Bone marrow smear. 40× oil immersion:
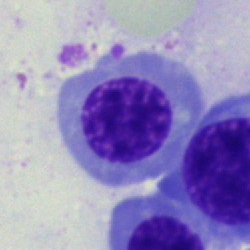

The cell shown is an erythroblast.